Bone marrow aspirate smear
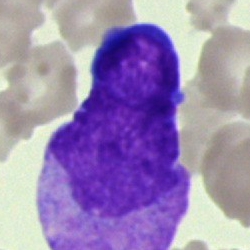
Q: What type of cell is this?
A: It is a blast cell.